Bone marrow smear
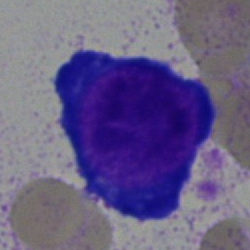Impression → pronormoblast.